Bone marrow aspirate smear. 40× objective, oil immersion.
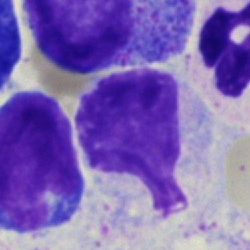The classification is artefact.